Bone marrow smear
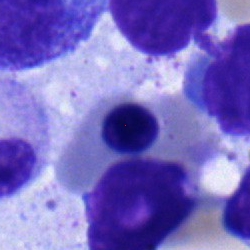 Normoblast.